250 by 250 pixels; bone marrow smear — 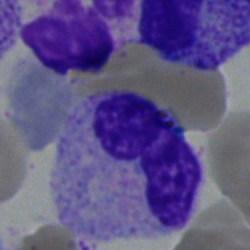A band neutrophil.